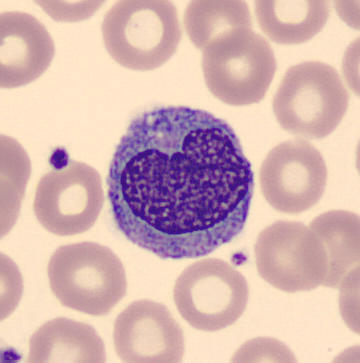Morphology — monocyte.